Peripheral blood smear · Romanowsky-type stain · field centered on one cell: 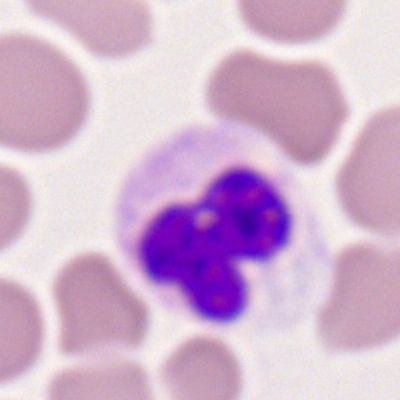
{"cell_type": "segmented neutrophil"}